Bone marrow smear; single-cell crop:
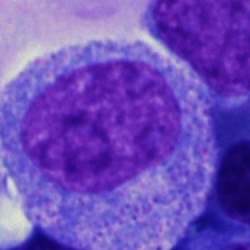
The cell shown is a promyelocyte.